Bone marrow aspirate smear; 40× objective, oil immersion
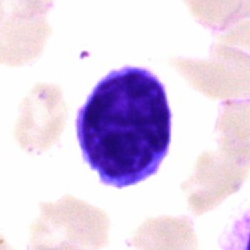

Cell at the center identified as a lymphocyte.